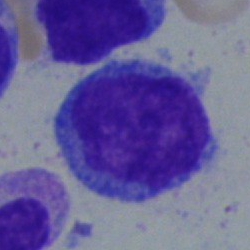
Morphological class — blast.